May-Grünwald-Giemsa stain · brightfield microscopy, 40× oil immersion · bone marrow smear
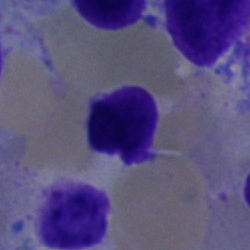 Cell at the center identified as a lymphocyte.